Bone marrow aspirate smear.
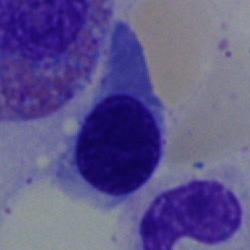
Classification: erythroblast.